Bone marrow aspirate smear · field centered on one cell.
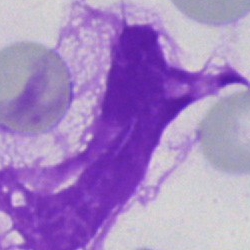Q: What is shown here?
A: It is an artifact.